Cell of interest centered in the field. Bone marrow smear. 250×250 — 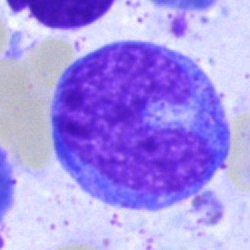Morphological class — monocyte.